Peripheral blood film
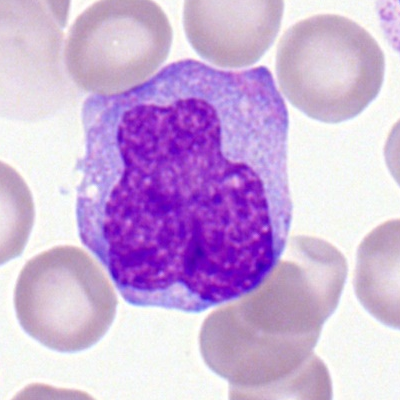{"cell_type": "monocyte"}